Bone marrow smear:
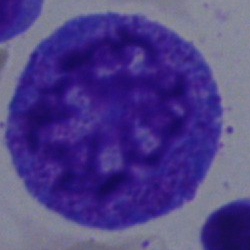 Q: What is the morphological classification of this cell?
A: It is a progranulocyte.